Bone marrow aspirate smear: 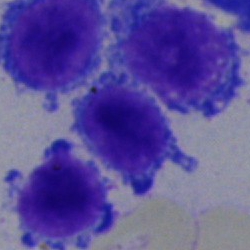
Specimen: bone marrow smear.
Morphological class: lymphocyte.
Lineage: lymphoid.